Bone marrow aspirate smear: 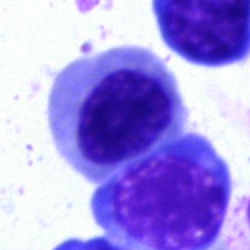
Morphological class — nucleated red cell.